100× objective, oil immersion. Peripheral blood smear. Romanowsky-type stain
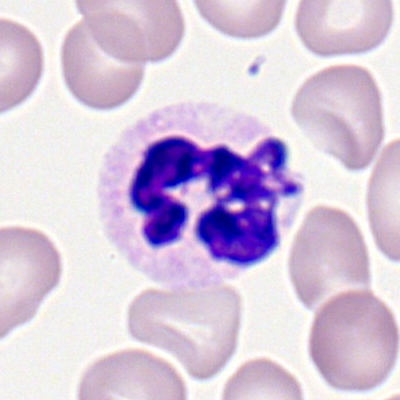

Impression — segmented neutrophil.